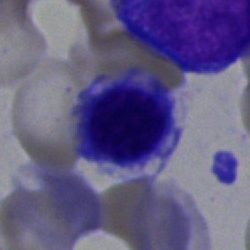 Cell at the center identified as an erythroblast.